MGG-stained · bone marrow aspirate smear.
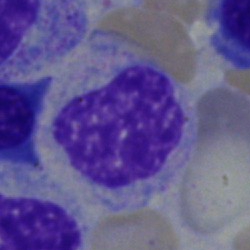

Impression — myelocyte.